Bone marrow smear — 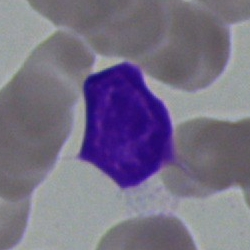

Showing a lymphocyte.